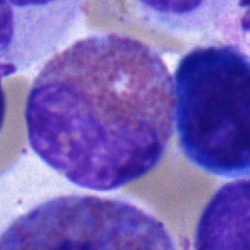 Q: What cell is this?
A: Eosinophil.